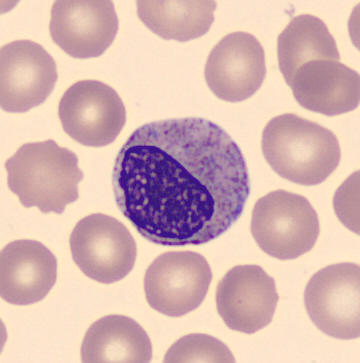 Acquisition: Imaged on a CellaVision DM96 analyser. Peripheral blood smear. Cell: myelocyte.